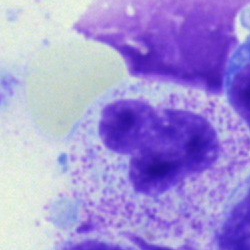
{"cell_type": "polymorphonuclear neutrophil", "lineage": "myeloid"}